Bone marrow aspirate smear.
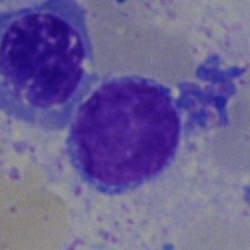 Showing a lymphocyte.